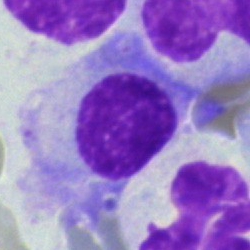

Bone marrow aspirate smear, cell at the center — plasmacyte.